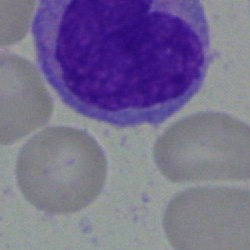Q: What type of cell is this?
A: It is a lymphocyte.